Pappenheim-stained · bone marrow smear:
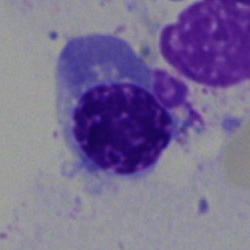Morphology → normoblast.